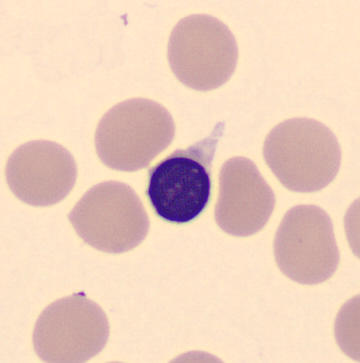

Specimen: peripheral blood film.
Classification: nucleated red blood cell.
Lineage: erythroid.